250 by 250 pixels. MGG-stained. Bone marrow aspirate smear:
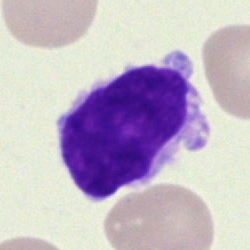

Lymphocyte.